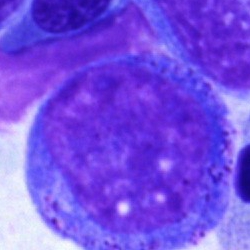 Morphology → blast.